250 by 250 pixels · bone marrow aspirate smear:
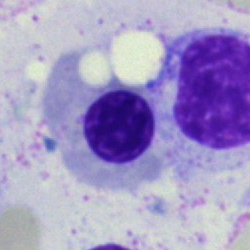
Normoblast.